Bone marrow aspirate smear; brightfield microscopy, 40× oil immersion: 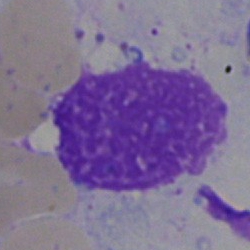Morphological class: artefact.